Bone marrow aspirate smear — 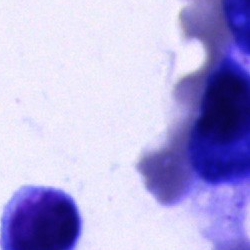The cell shown is an artifact.